Bone marrow aspirate smear.
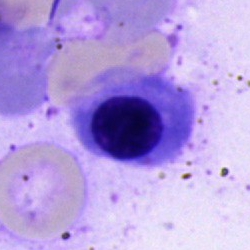
A nucleated red blood cell.